250 by 250 pixels. Bone marrow smear. 40× objective, oil immersion: 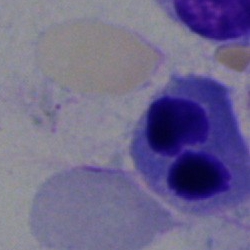

Classification: erythroblast.